Bone marrow smear:
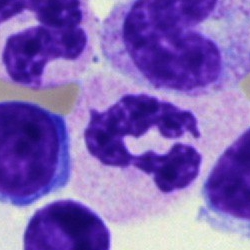

Q: Identify the cell.
A: It is a segmented neutrophil.